Peripheral blood smear — 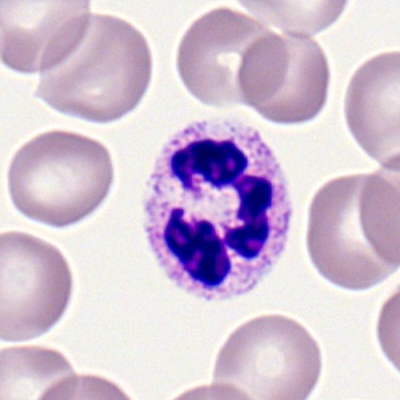 Cell type = polymorphonuclear neutrophil.